Peripheral blood smear · Romanowsky-stained.
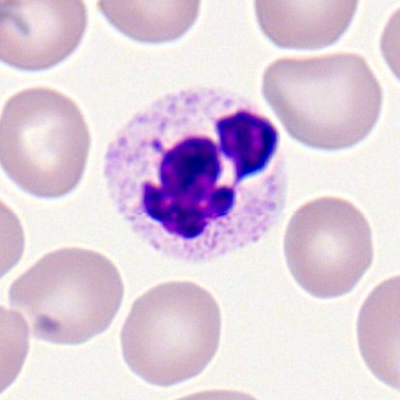Morphology → polymorphonuclear neutrophil.